Bone marrow smear.
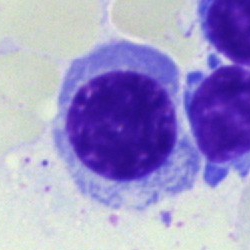

Morphological class — nucleated red blood cell.